Bone marrow aspirate smear: 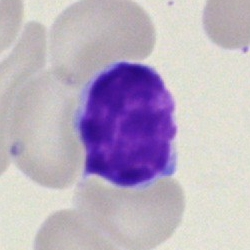Cell = lymphocyte.